Bone marrow smear · 250×250 px: 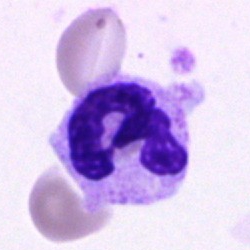
Q: What is the morphological classification of this cell?
A: This is a neutrophil (segmented).